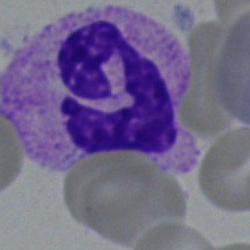 Single-cell crop from a bone marrow smear: polymorphonuclear neutrophil.